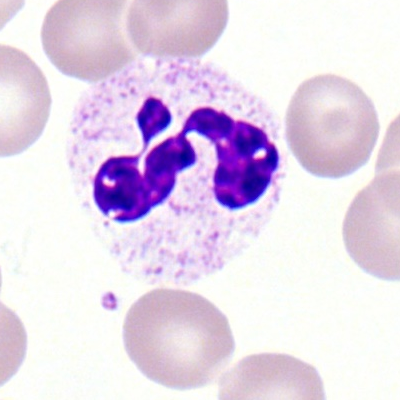 Impression → polymorphonuclear neutrophil.